Bone marrow smear · brightfield, 40× oil-immersion objective · single-cell crop
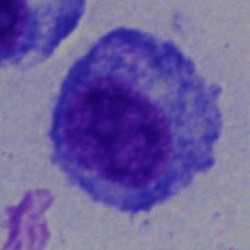This is a progranulocyte.